40× oil immersion · MGG-stained · bone marrow aspirate smear
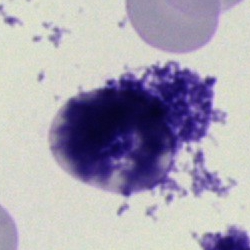

Impression → artefact.